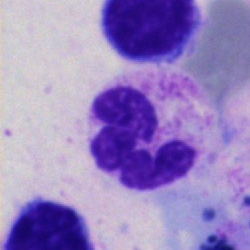
Q: Which cell type is shown here?
A: Neutrophil (segmented).